40× objective, oil immersion; bone marrow aspirate smear — 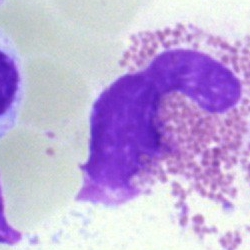 The cell shown is an eosinophilic granulocyte.